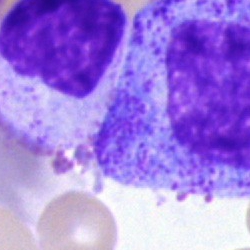 Single-cell crop from a bone marrow smear: progranulocyte.